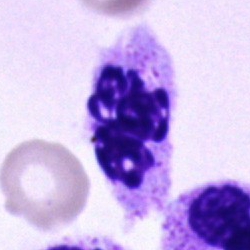 The cell type is neutrophil (segmented).